Bone marrow aspirate smear; brightfield, 40× oil-immersion objective — 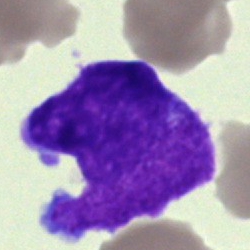Specimen: bone marrow smear.
Cell: blast cell.